Peripheral blood smear. Romanowsky-stained. Cropped around one cell: 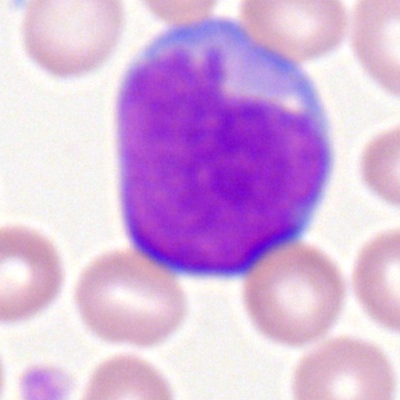
Specimen: peripheral blood smear.
Classification: myeloid blast.